Bone marrow aspirate smear
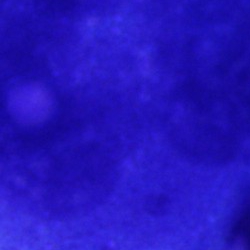
The cell shown is a metamyelocyte.